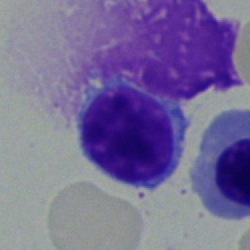 Q: What is shown here?
A: A lymphocyte.